400 by 400 pixels · peripheral blood smear · Romanowsky-type stain:
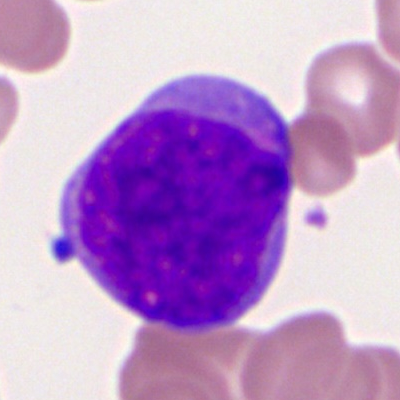Impression — myeloblast.